Bone marrow aspirate smear — 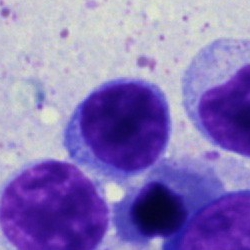
{"cell_type": "lymphocyte", "lineage": "lymphoid"}